Bone marrow smear:
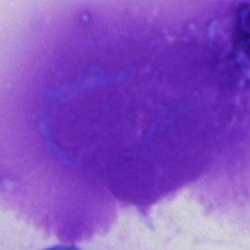An artifact.